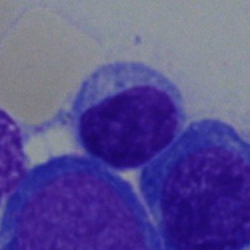 Cell: lymphocyte.